Bone marrow aspirate smear:
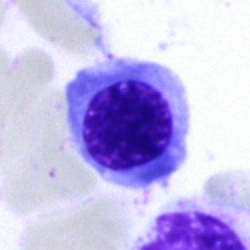
Cell — nucleated red blood cell.